Bone marrow smear. Cropped around one cell
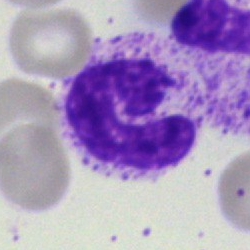Morphology → segmented neutrophil.